Romanowsky-type stain; peripheral blood film.
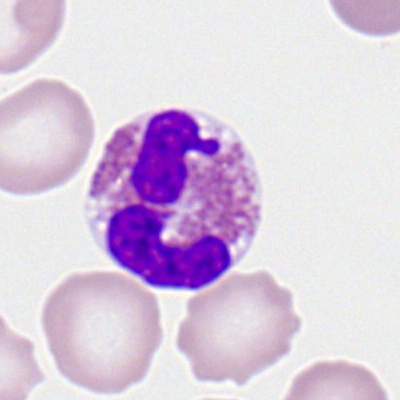Q: Which cell type is shown here?
A: An eosinophil.